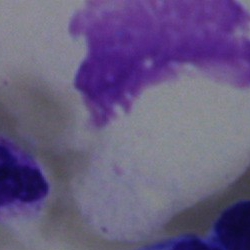
Morphology → artifact.